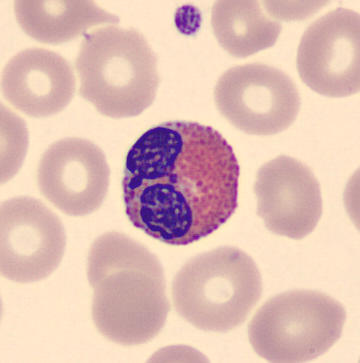

Preparation: Single-cell crop. Peripheral blood smear. The cell shown is an eosinophil.